Bone marrow aspirate smear:
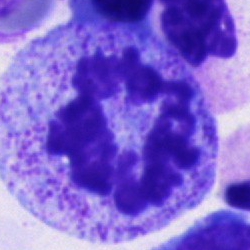The cell shown is a progranulocyte.